250×250 · May-Grünwald-Giemsa stain · bone marrow smear — 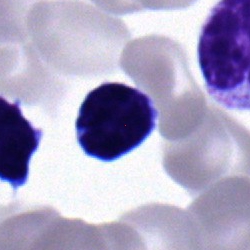Lymphocyte.